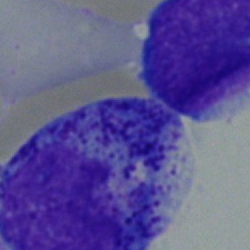Bone marrow aspirate smear, cell at the center — progranulocyte.